May-Grünwald-Giemsa/Pappenheim stain. Bone marrow aspirate smear — 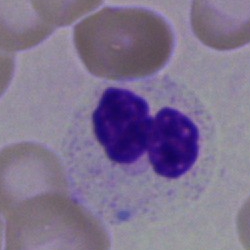

Q: What cell is this?
A: This is a neutrophil (segmented).